Bone marrow smear.
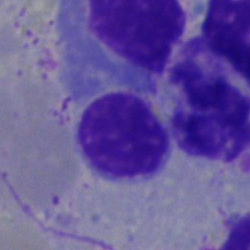
Lymphocyte.